Image size 250×250 · 40× objective, oil immersion · bone marrow aspirate smear:
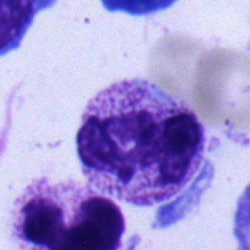 The morphological class is neutrophil (segmented).